Bone marrow smear — 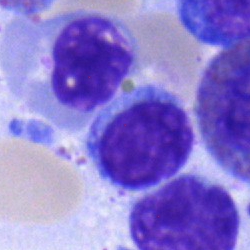 The cell shown is a lymphocyte.